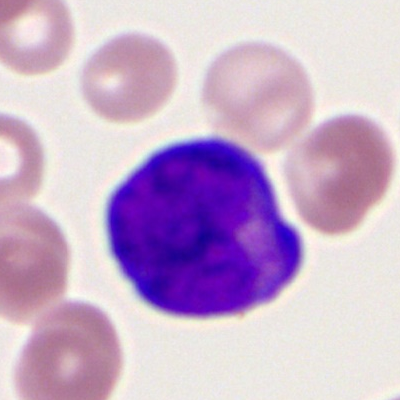 Q: Identify the cell.
A: A myeloblast.